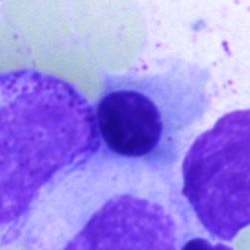Specimen: bone marrow aspirate smear.
Cell type: erythroblast.
Lineage: erythroid.